Single-cell crop; bone marrow smear: 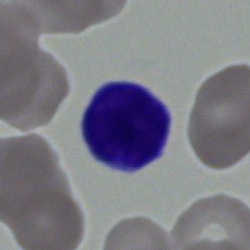 Impression → lymphocyte.